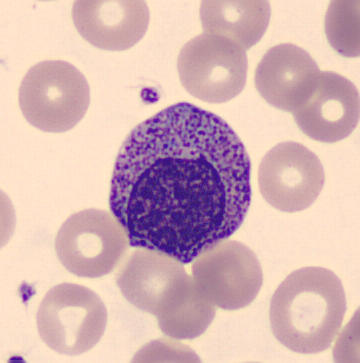
Image: Peripheral blood smear. Showing a myelocyte.